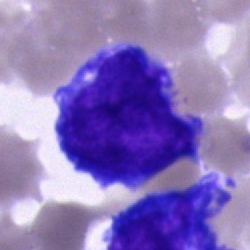{"cell_type": "blast cell"}